Bone marrow smear · cropped around one cell: 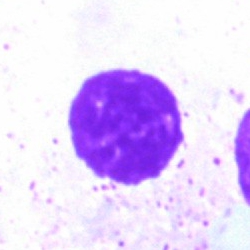Cell: artifact.